Bone marrow aspirate smear. 250×250 px. Single-cell crop: 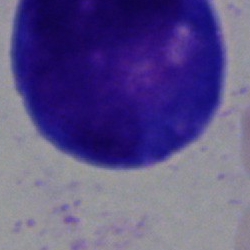
The morphological class is blast.